Bone marrow smear. May-Grünwald-Giemsa/Pappenheim stain.
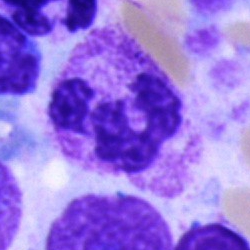 Morphology consistent with a segmented neutrophil.